Bone marrow aspirate smear; 40× oil immersion.
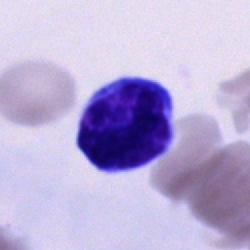
Q: What is the morphological classification of this cell?
A: This is a lymphocyte.